Bone marrow smear
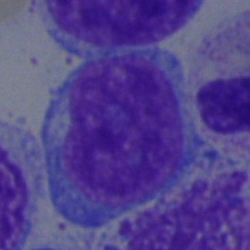
Cell = blast.